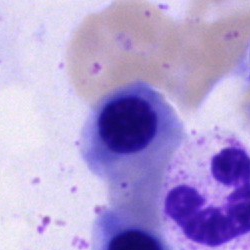
An erythroblast on a bone marrow smear.